Bone marrow aspirate smear
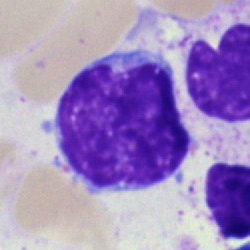{"cell_type": "lymphocyte", "lineage": "lymphoid"}